Bone marrow aspirate smear · field centered on one cell: 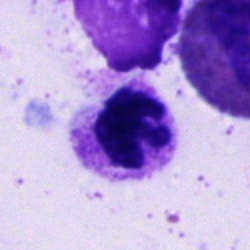 Q: Identify the cell.
A: Neutrophil (segmented).